40× objective, oil immersion; cell of interest centered in the field; bone marrow smear.
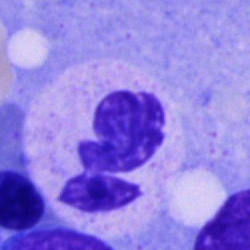

Q: Identify the cell.
A: Segmented neutrophil.